Bone marrow aspirate smear · 40× objective, oil immersion · field centered on one cell: 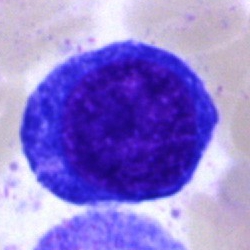

Cell = nucleated red cell.